Bone marrow smear.
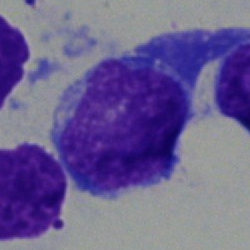

Showing a blast cell.